Peripheral blood film.
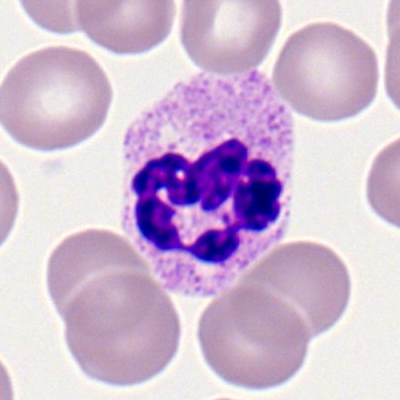Impression — neutrophil (segmented).